Bone marrow smear.
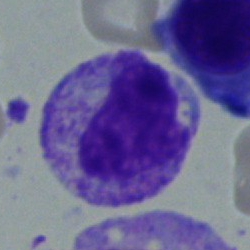
The cell type is myelocyte.